Bone marrow smear:
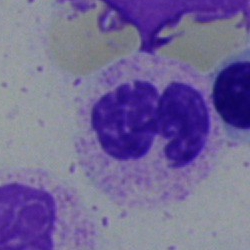Q: What cell is this?
A: This is a neutrophil (segmented).